Bone marrow aspirate smear:
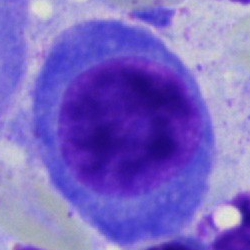 Morphological class = plasma cell.